Image size 250×250. Bone marrow aspirate smear. May-Grünwald-Giemsa/Pappenheim stain
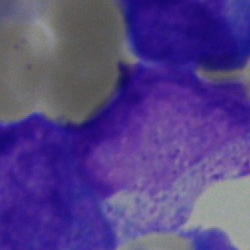
The cell type is blast.